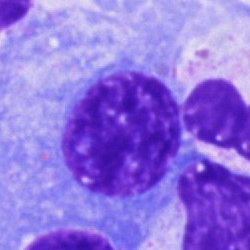
Classification = plasmacyte.